Bone marrow smear · Pappenheim-stained — 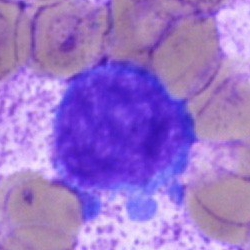Q: Which cell type is shown here?
A: A blast cell.